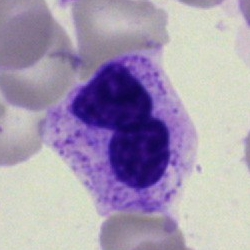
The cell is polymorphonuclear neutrophil.